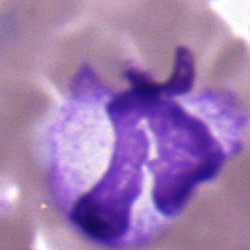
A polymorphonuclear neutrophil.